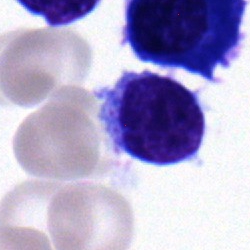Cell type — hairy cell.